Field centered on one cell · Pappenheim-stained · bone marrow smear — 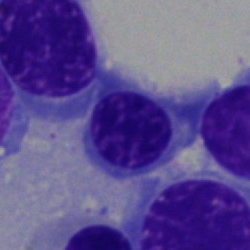

Morphological class: nucleated red cell.